Bone marrow smear.
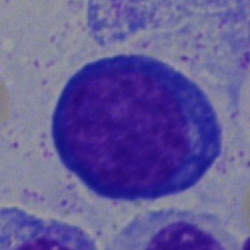
The cell shown is a pronormoblast.